40× oil immersion; bone marrow smear — 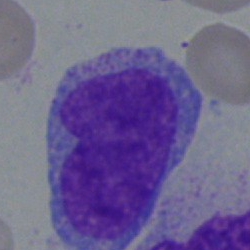

This is a blast cell.